Bone marrow smear.
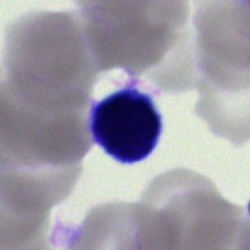

Cell = lymphocyte.